Bone marrow aspirate smear:
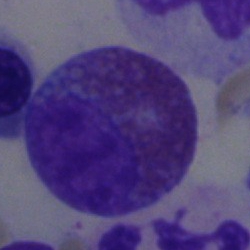

Showing an eosinophilic granulocyte.